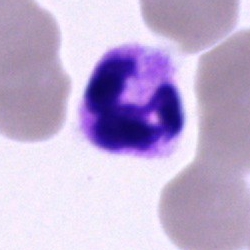Impression → segmented neutrophil.